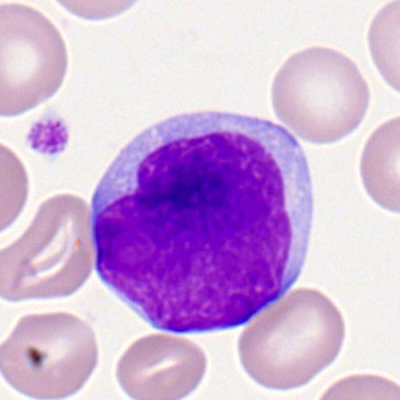Showing a myeloblast.